250×250. Bone marrow smear. MGG-stained
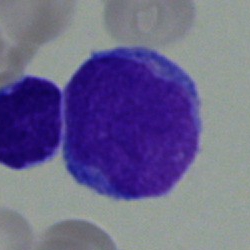Cell type = blast cell.